Bone marrow smear: 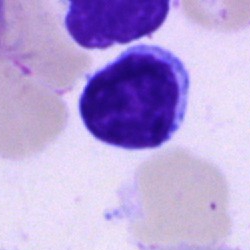
Morphology — lymphocyte.